Bone marrow smear · brightfield, 40× oil-immersion objective · May-Grünwald-Giemsa/Pappenheim stain.
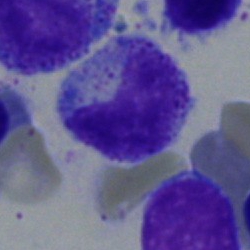

Q: What type of cell is this?
A: This is a metamyelocyte.